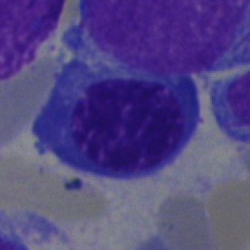

Morphology → nucleated red blood cell.